Brightfield microscopy, 40× oil immersion. Bone marrow aspirate smear. MGG-stained
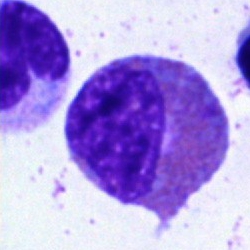

The morphological class is eosinophilic granulocyte.